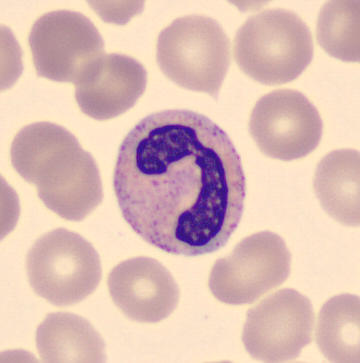
May-Grünwald-Giemsa-stained · peripheral blood smear · cropped around one cell.

Cell: band-form neutrophil.